Bone marrow smear. Pappenheim-stained: 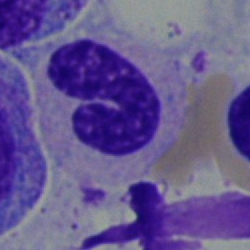
Morphology consistent with a stab cell.